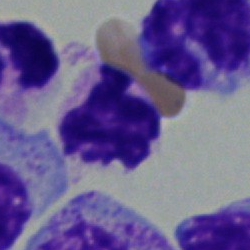Bone marrow smear showing a segmented neutrophil.